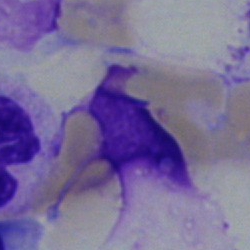Cell type = artefact.